Bone marrow smear · brightfield microscopy, 40× oil immersion · May-Grünwald-Giemsa/Pappenheim stain
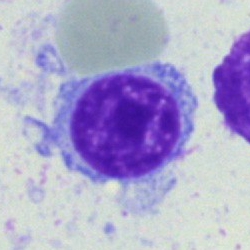

Specimen: bone marrow aspirate smear.
Morphological class: lymphocyte.
Lineage: lymphoid.